Bone marrow aspirate smear · brightfield microscopy, 40× oil immersion · image size 250×250 — 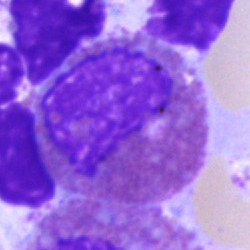

This is an eosinophil.